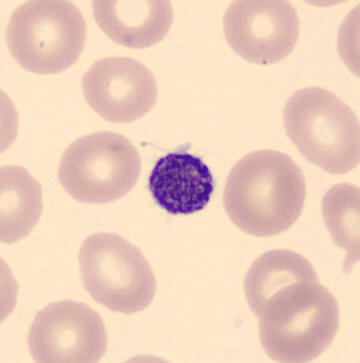
Morphological class: platelet.